Bone marrow aspirate smear · May-Grünwald-Giemsa/Pappenheim stain · 40× objective, oil immersion:
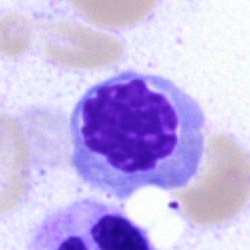{"cell_type": "erythroblast"}